Bone marrow aspirate smear — 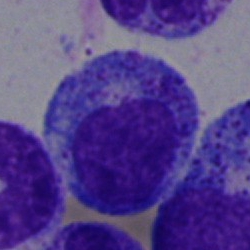

Specimen: bone marrow smear.
Morphological class: progranulocyte.
Lineage: myeloid.